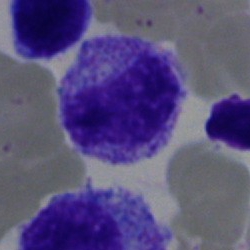

Impression — myelocyte.